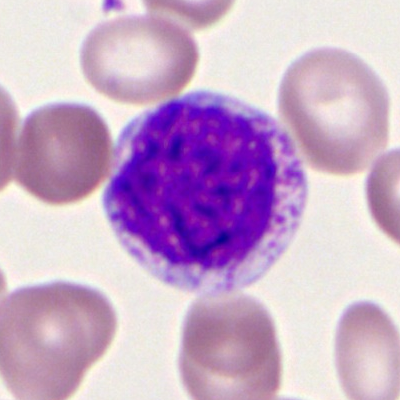

Impression → myelocyte.